Bone marrow smear
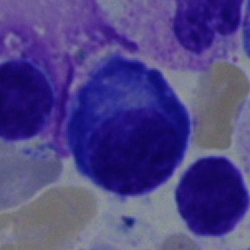

Morphological class — plasma cell.